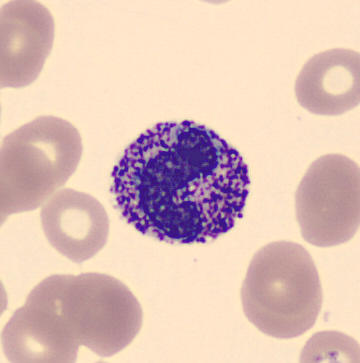Q: What is this?
A: It is a stab cell.